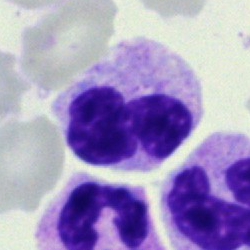Q: Which cell type is shown here?
A: A segmented neutrophil.